Bone marrow aspirate smear; May-Grünwald-Giemsa/Pappenheim stain.
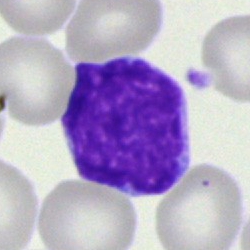Specimen: bone marrow smear.
Cell: blast cell.